Bone marrow smear
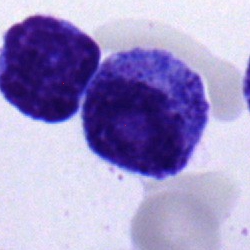

{"cell_type": "polymorphonuclear neutrophil"}